Cropped around one cell · bone marrow smear: 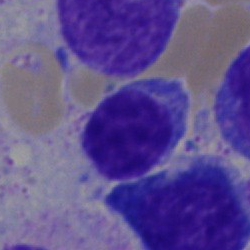 A lymphocyte.